Bone marrow aspirate smear:
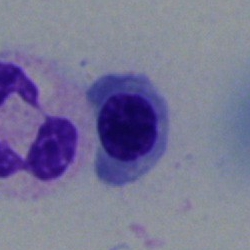

Morphological class: normoblast.